Single-cell crop. Bone marrow smear. Brightfield microscopy, 40× oil immersion
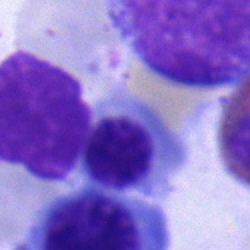

Specimen: bone marrow smear.
Classification: normoblast.
Lineage: erythroid.